Bone marrow aspirate smear — 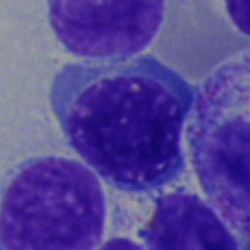
Morphology — normoblast.